40× oil immersion; bone marrow aspirate smear.
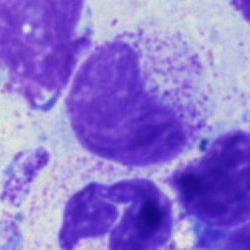

Q: What is shown here?
A: This is a metamyelocyte.